MGG-stained; bone marrow aspirate smear
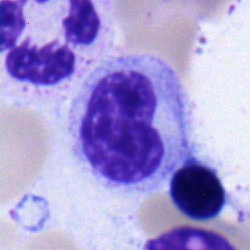A metamyelocyte.